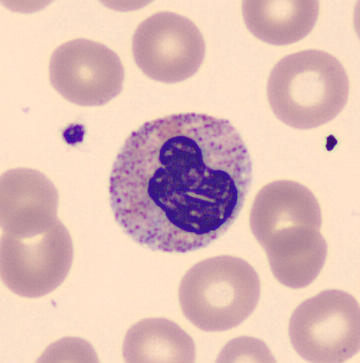 Morphology — neutrophil (band).